Single-cell crop · bone marrow aspirate smear.
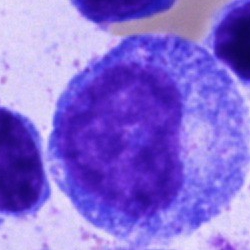

Q: What cell is this?
A: Promyelocyte.